Bone marrow aspirate smear:
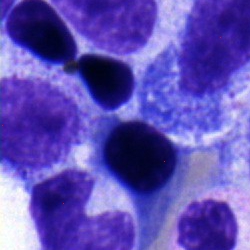 This is a myelocyte.